Peripheral blood film.
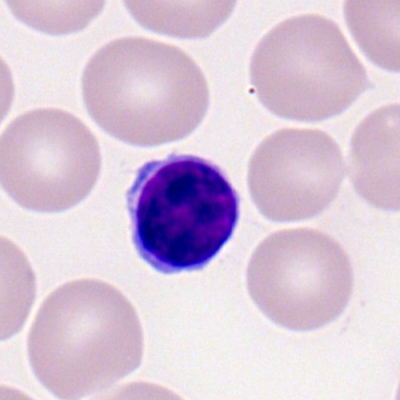
{"cell_type": "lymphocyte", "lineage": "lymphoid"}